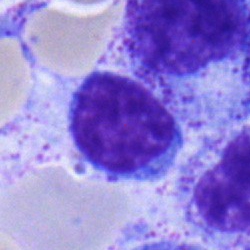 Bone marrow aspirate smear, cell at the center — lymphocyte.